Peripheral blood smear · 100× oil immersion, 14.14 px/µm — 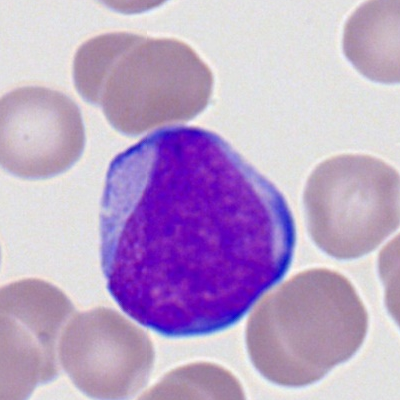The cell is myeloid blast.